Bone marrow aspirate smear; MGG-stained — 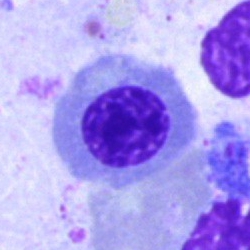 Cell: nucleated red cell.